Bone marrow aspirate smear
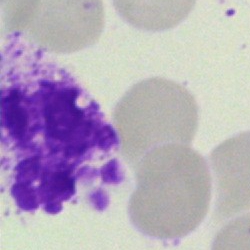
Morphology — artifact.